Bone marrow smear: 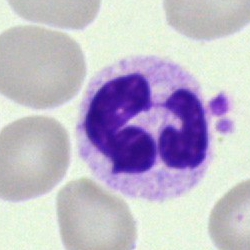
Morphology consistent with a segmented neutrophil.